Bone marrow aspirate smear; MGG-stained; cell of interest centered in the field
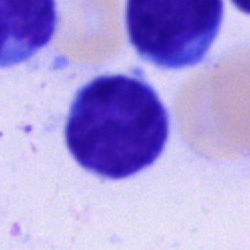Cell: lymphocyte.